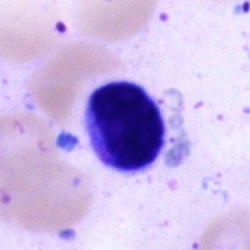 Bone marrow smear showing a lymphocyte.